40× oil immersion · bone marrow aspirate smear · 250×250: 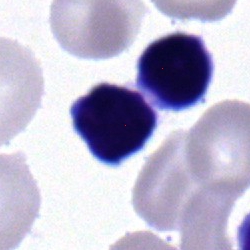
A lymphocyte.